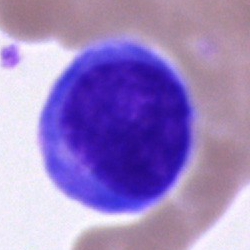 Bone marrow smear showing an unidentifiable cell.